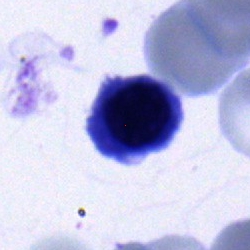 Cell — nucleated red cell.